Bone marrow smear: 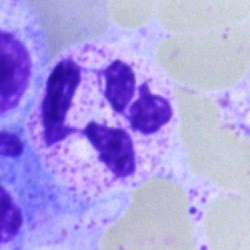

The cell shown is a segmented neutrophil.